Peripheral blood film. Romanowsky stain: 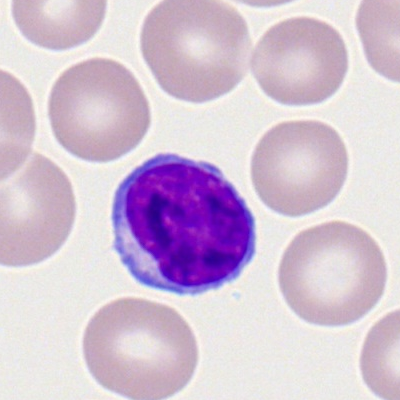
Morphology — typical lymphocyte.